Bone marrow aspirate smear: 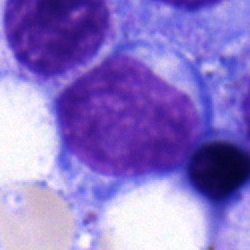

Showing a blast cell.